Bone marrow aspirate smear — 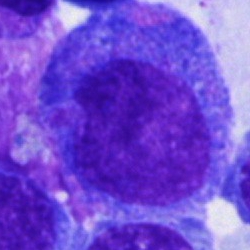

Morphology → blast.